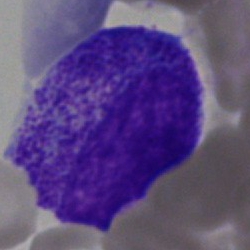Cell = progranulocyte.